Bone marrow aspirate smear.
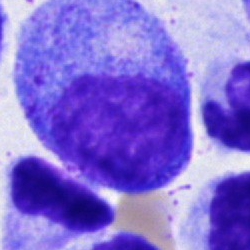 The cell shown is a promyelocyte.